Bone marrow aspirate smear; field centered on one cell.
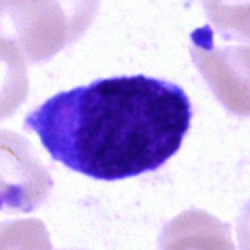 Cell — blast.